Bone marrow smear
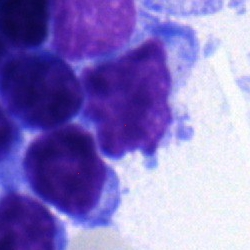

Morphological class = lymphocyte.